Bone marrow smear. Image size 250×250. May-Grünwald-Giemsa stain: 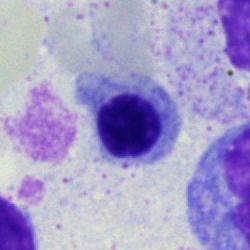 Morphological class: erythroblast.